Bone marrow smear.
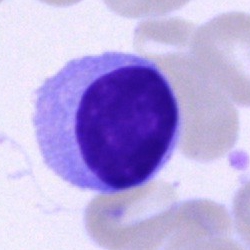 Q: What is the morphological classification of this cell?
A: This is a lymphocyte.